Bone marrow smear
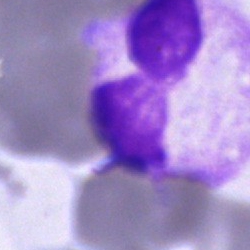Showing an unidentifiable cell.